Bone marrow aspirate smear.
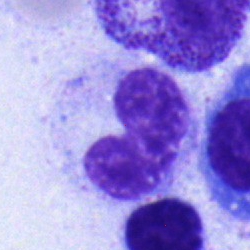Cell type = band neutrophil.